Bone marrow aspirate smear.
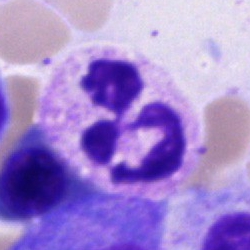Morphology consistent with a polymorphonuclear neutrophil.